Bone marrow smear — 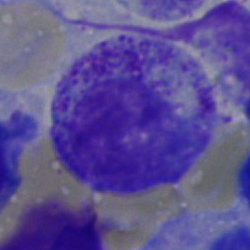
Myelocyte.